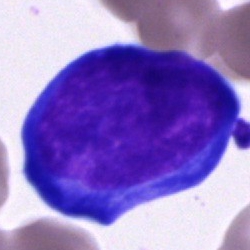

Bone marrow smear showing a proerythroblast.